Bone marrow smear
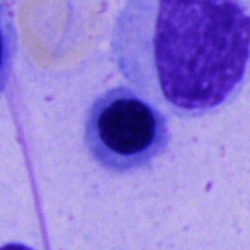The cell is nucleated red cell.